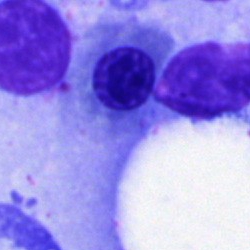

Morphology consistent with a nucleated red blood cell.